Bone marrow smear. Cell of interest centered in the field. 40× objective, oil immersion:
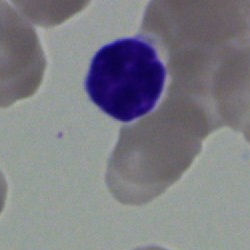

The cell is lymphocyte.